Brightfield, 40× oil-immersion objective; bone marrow aspirate smear — 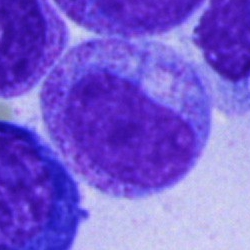

Morphology — myelocyte.